Brightfield microscopy, 40× oil immersion; bone marrow aspirate smear.
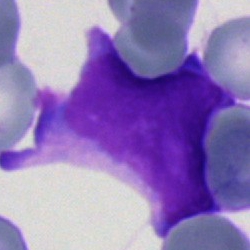Specimen: bone marrow smear.
Classification: blast cell.